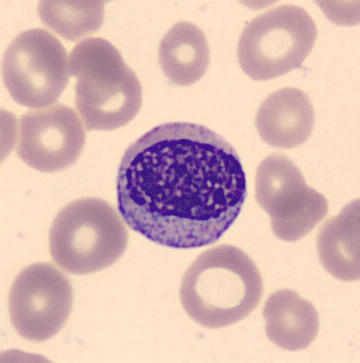This is a myelocyte.

Peripheral blood film · imaged on a CellaVision DM96 analyser.